250 by 250 pixels. Bone marrow aspirate smear:
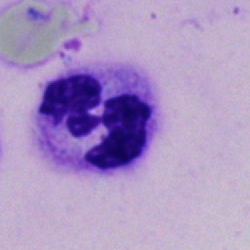
This is a neutrophil (segmented).